Brightfield microscopy, 40× oil immersion; bone marrow smear:
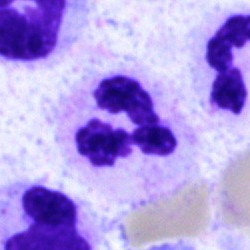
{"cell_type": "segmented neutrophil"}